Bone marrow aspirate smear — 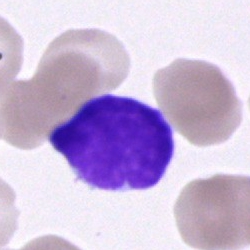Morphology consistent with a lymphocyte.